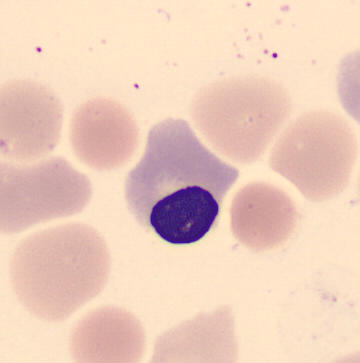 Morphology — normoblast.